Bone marrow smear · cell of interest centered in the field: 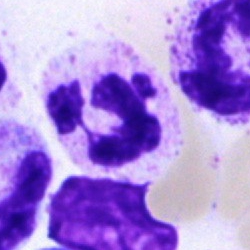

A segmented neutrophil.